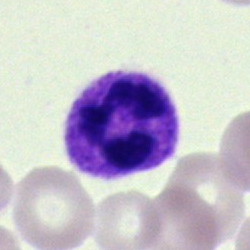Single-cell crop from a bone marrow smear: neutrophil (segmented).